Pappenheim-stained. Bone marrow smear. Field centered on one cell: 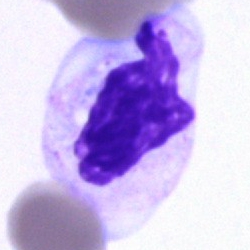Morphology consistent with an unidentifiable cell.